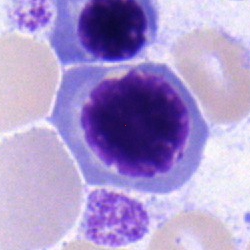

This is an erythroblast.